Bone marrow smear:
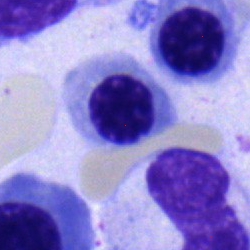

Nucleated red cell.